Bone marrow aspirate smear — 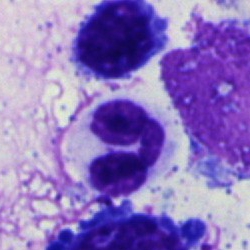

Specimen: bone marrow smear.
Morphological class: segmented neutrophil.